Bone marrow smear:
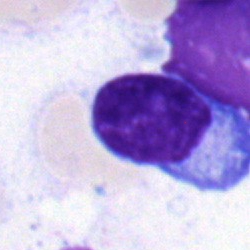Cell — lymphocyte.